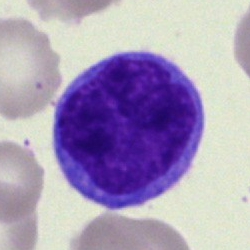

Q: Which cell type is shown here?
A: It is a lymphocyte.